Bone marrow aspirate smear:
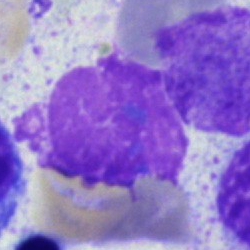 The classification is artefact.